Bone marrow smear
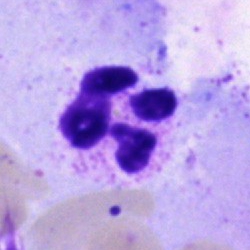 This is a neutrophil (segmented).